Bone marrow aspirate smear · image size 250×250 · field centered on one cell
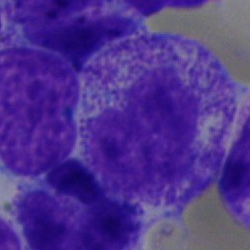 Morphology — myelocyte.